Bone marrow aspirate smear — 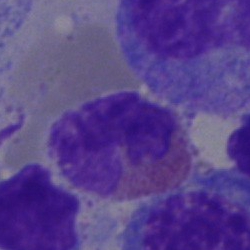Eosinophil.